Cell of interest centered in the field. Brightfield microscopy, 40× oil immersion. Bone marrow aspirate smear — 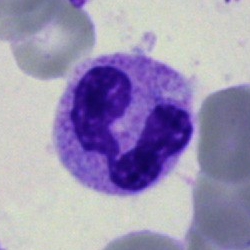Specimen: bone marrow smear.
Cell: segmented neutrophil.